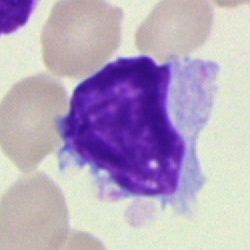The classification is lymphocyte.